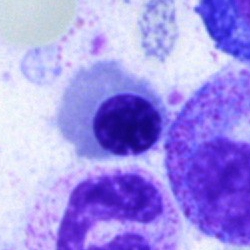

Specimen: bone marrow smear.
Cell type: erythroblast.